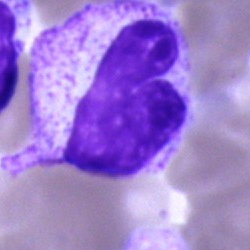 Specimen: bone marrow aspirate smear.
Morphological class: band-form neutrophil.
Lineage: myeloid.